Brightfield, 40× oil-immersion objective · bone marrow smear
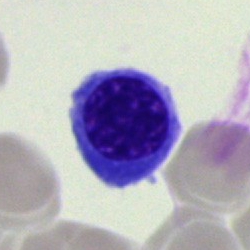A nucleated red cell.